Bone marrow smear:
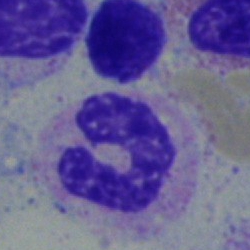 Metamyelocyte.